Bone marrow aspirate smear.
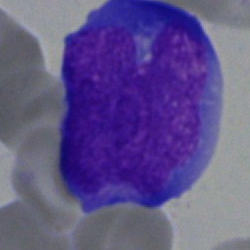Specimen: bone marrow aspirate smear.
Cell type: blast cell.